Peripheral blood film — 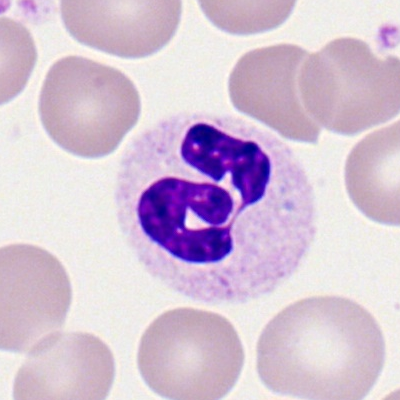

The cell shown is a segmented neutrophil.